Bone marrow smear; field centered on one cell.
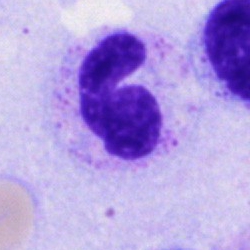

The cell shown is a neutrophil (segmented).